Bone marrow smear · 40× oil immersion: 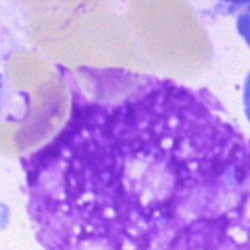
Cell: artifact.